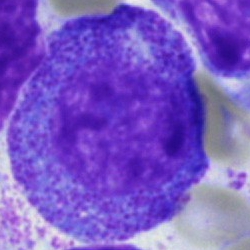 Cell at the center identified as a promyelocyte.